Bone marrow aspirate smear; MGG-stained
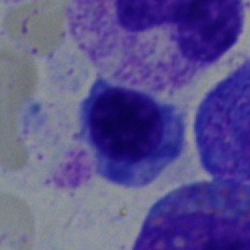

Cell = normoblast.